Peripheral blood smear:
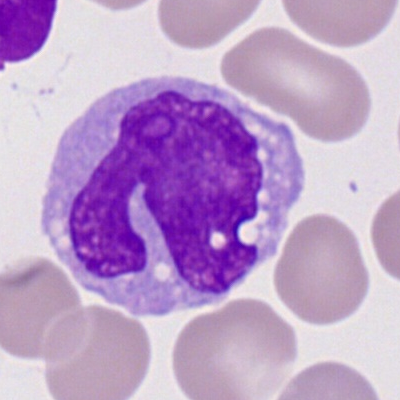

Classification: monocyte.